Image size 250×250 · bone marrow aspirate smear · field centered on one cell: 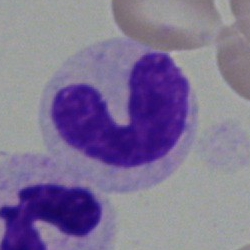
This is a band-form neutrophil.